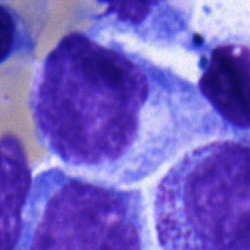

{"cell_type": "progranulocyte", "lineage": "myeloid"}